Bone marrow smear · MGG-stained — 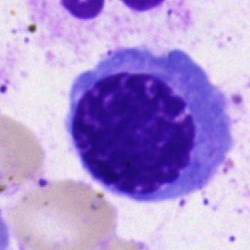Specimen: bone marrow aspirate smear.
Morphological class: erythroblast.
Lineage: erythroid.